Cell of interest centered in the field. Peripheral blood film. Image size 360×363
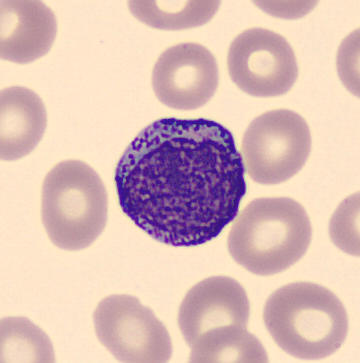

Specimen: peripheral blood smear.
Cell: promyelocyte.